Bone marrow aspirate smear. May-Grünwald-Giemsa/Pappenheim stain:
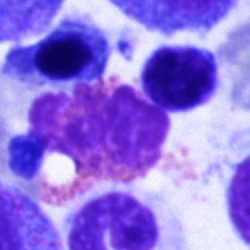Cell: eosinophilic granulocyte.